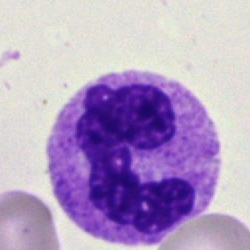 A polymorphonuclear neutrophil.